Bone marrow smear:
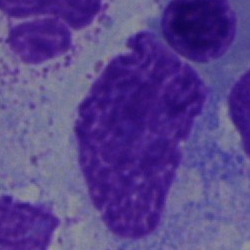The cell is artifact.